Bone marrow smear — 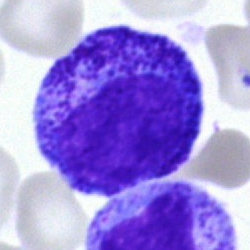This is a myelocyte.